250 by 250 pixels; bone marrow aspirate smear:
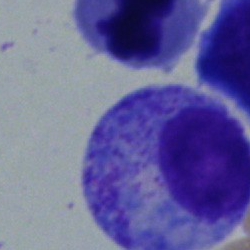 {"cell_type": "myelocyte"}